Bone marrow aspirate smear · cell of interest centered in the field.
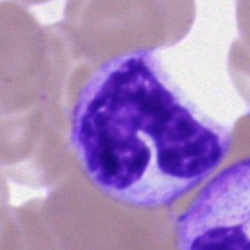Q: What cell is this?
A: Neutrophil (band).